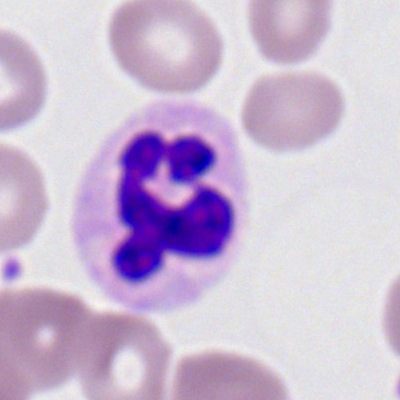

Q: Which cell type is shown here?
A: A segmented neutrophil.